Image size 250×250. Bone marrow smear:
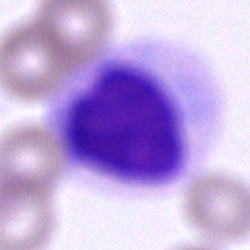

Unidentifiable cell.